Bone marrow smear — 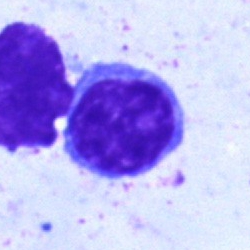 Cell = lymphocyte.